Image size 250×250 · bone marrow aspirate smear · 40× objective, oil immersion — 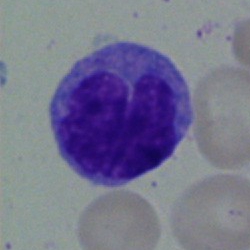 The morphological class is monocyte.